Bone marrow smear
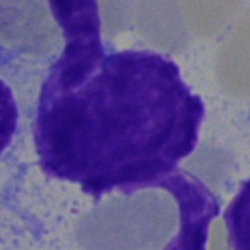
Morphology consistent with an artifact.